Bone marrow smear — 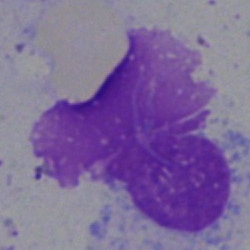 Cell type: artifact.